Bone marrow aspirate smear
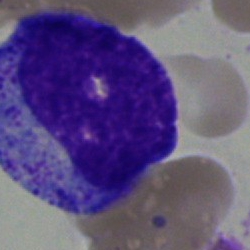Progranulocyte.